Bone marrow smear · field centered on one cell — 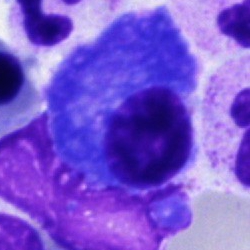The classification is plasmacyte.